Bone marrow aspirate smear; 250 by 250 pixels.
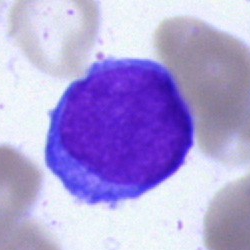
A blast cell.